Bone marrow aspirate smear; MGG-stained — 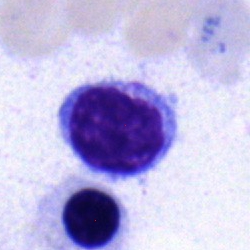

A lymphocyte.